250 by 250 pixels. Bone marrow aspirate smear: 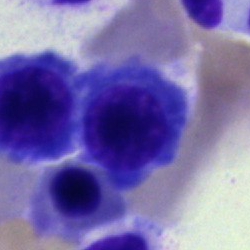
A nucleated red cell.